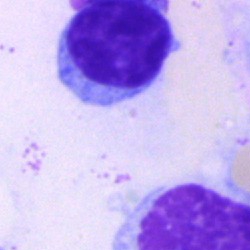 Cell at the center identified as a lymphocyte.